Bone marrow smear — 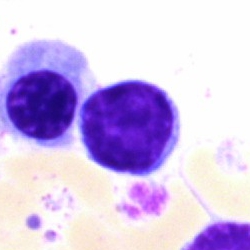Cell at the center identified as a lymphocyte.